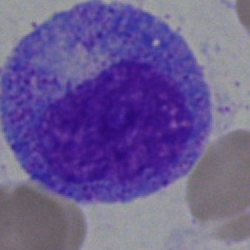

Showing a progranulocyte.